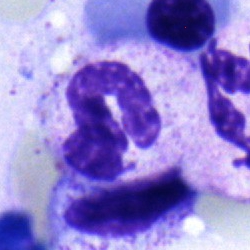 Q: What cell is this?
A: It is a band neutrophil.